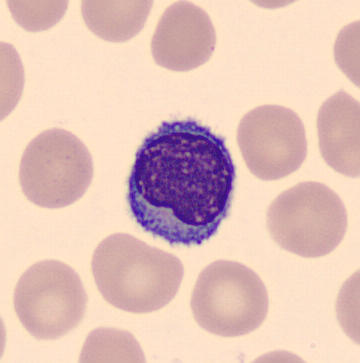

Q: What is shown here?
A: This is a lymphocyte.

Preparation: Peripheral blood film. Single-cell crop.